Bone marrow smear:
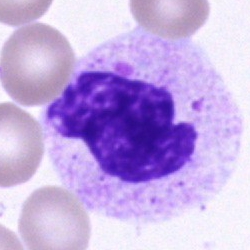

{"cell_type": "polymorphonuclear neutrophil", "lineage": "myeloid"}